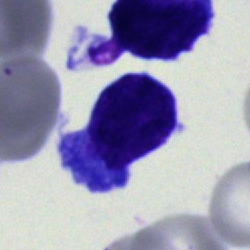

A blast.